Bone marrow smear. 250×250 px.
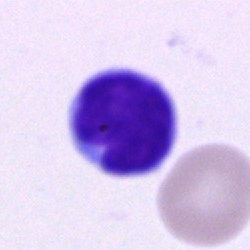
Showing a lymphocyte.